Bone marrow smear. Brightfield, 40× oil-immersion objective. May-Grünwald-Giemsa stain
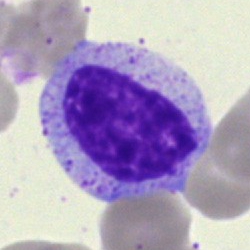

Q: What is the morphological classification of this cell?
A: This is a myelocyte.